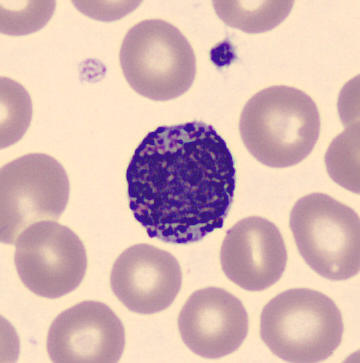
Classification — basophil.
MGG stain · peripheral blood smear.